100× oil immersion, 14.14 px/µm · peripheral blood film · image size 400×400.
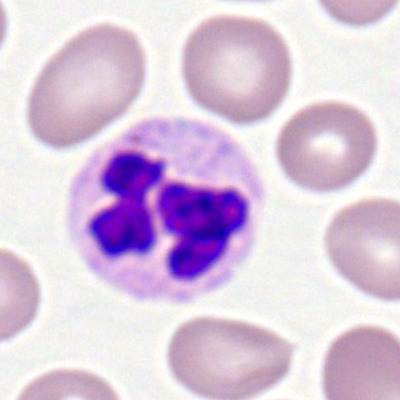 A polymorphonuclear neutrophil.